Bone marrow aspirate smear.
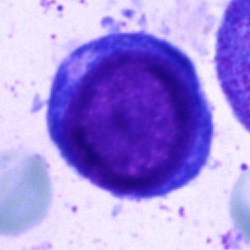 Q: Identify the cell.
A: It is a proerythroblast.